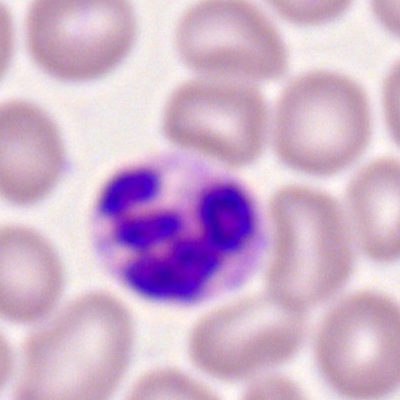 {"cell_type": "segmented neutrophil"}